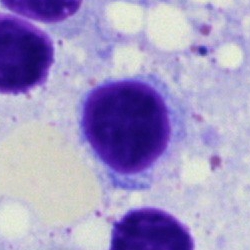
{"cell_type": "artifact"}